Bone marrow smear — 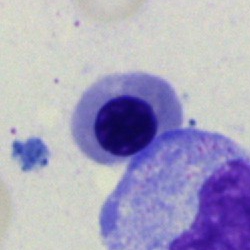Q: What type of cell is this?
A: It is a normoblast.